Single-cell crop; bone marrow smear.
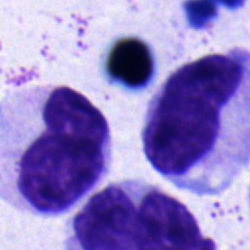{"cell_type": "metamyelocyte", "lineage": "myeloid"}